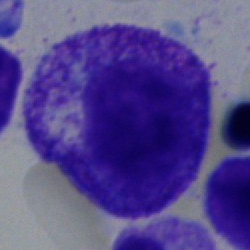A myelocyte.